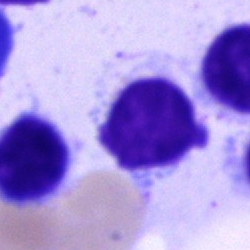

This is a lymphocyte.